40× objective, oil immersion. Image size 250×250. Bone marrow smear.
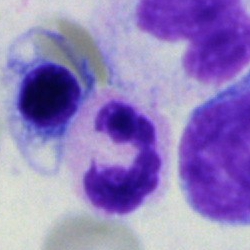
A polymorphonuclear neutrophil.